Bone marrow aspirate smear. Image size 250×250. Cropped around one cell:
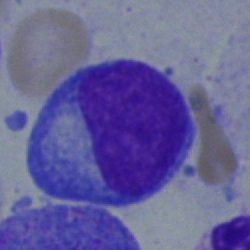 Q: What is shown here?
A: Blast cell.